Bone marrow smear.
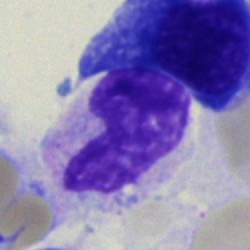
The classification is metamyelocyte.